Bone marrow aspirate smear: 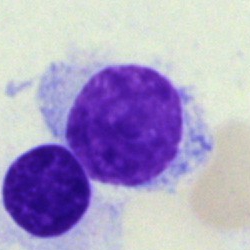Showing a hairy cell.